Cropped around one cell · bone marrow smear: 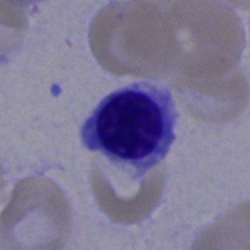

Morphology consistent with an erythroblast.